Bone marrow smear:
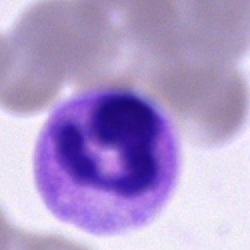 Q: What cell is this?
A: A segmented neutrophil.